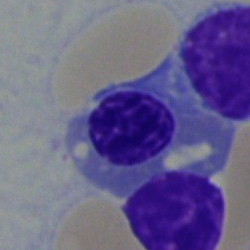
Bone marrow aspirate smear, cell at the center — nucleated red cell.